Brightfield, 40× oil-immersion objective; bone marrow smear; MGG-stained:
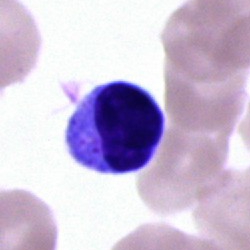

Q: What is shown here?
A: This is a lymphocyte.